Peripheral blood film. M8 digital microscope (Precipoint), 100× oil immersion. Romanowsky-stained.
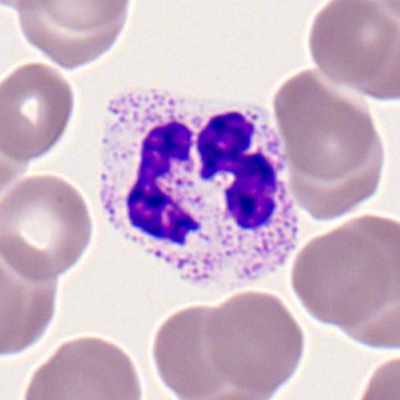
This is a neutrophil (segmented).